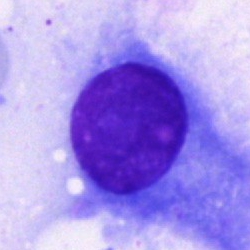 A plasma cell on a bone marrow smear.